40× objective, oil immersion. Bone marrow smear: 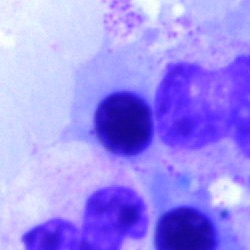 Q: What cell is this?
A: A nucleated red blood cell.